Bone marrow smear — 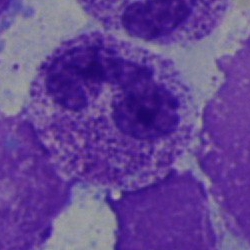

Morphology consistent with a segmented neutrophil.